Bone marrow smear · 40× objective, oil immersion — 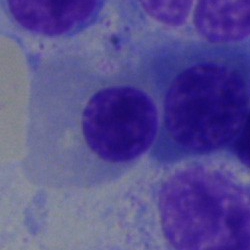
{"cell_type": "nucleated red cell", "lineage": "erythroid"}